Peripheral blood smear: 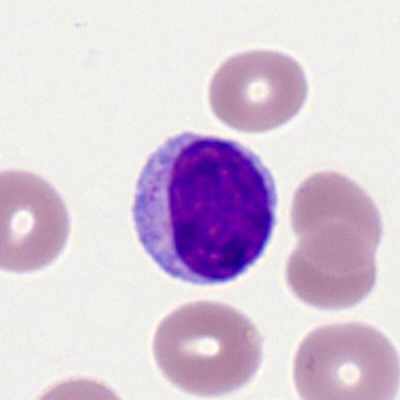

Morphology → lymphocyte.